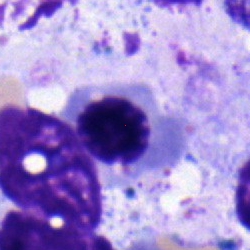
Q: What is the morphological classification of this cell?
A: It is a normoblast.